Bone marrow aspirate smear — 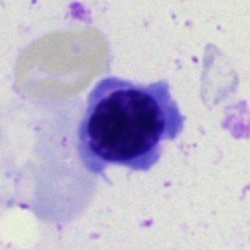The classification is normoblast.